Bone marrow smear
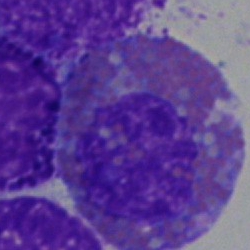
Morphology consistent with an eosinophil.